Bone marrow smear. May-Grünwald-Giemsa/Pappenheim stain
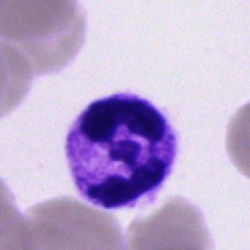Morphology → polymorphonuclear neutrophil.